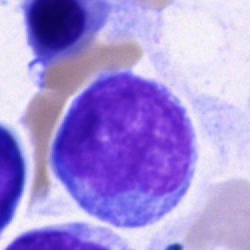

Morphological class — blast.